Field centered on one cell. Bone marrow aspirate smear. Pappenheim-stained: 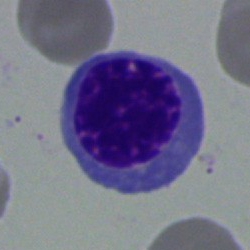
Morphology consistent with a nucleated red cell.